Bone marrow smear
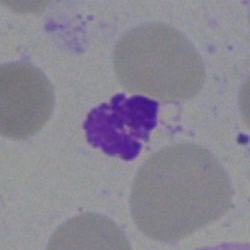 Q: What is shown here?
A: An artefact.